Bone marrow aspirate smear — 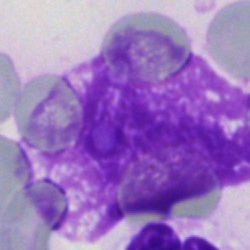

Showing an artifact.